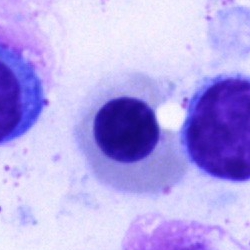

Showing a nucleated red cell.